Bone marrow aspirate smear; 250×250 px — 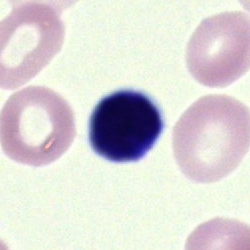 The morphological class is artifact.